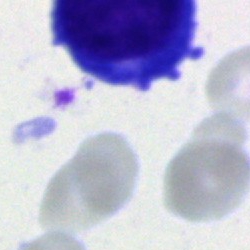The cell type is unidentifiable cell.